Bone marrow aspirate smear — 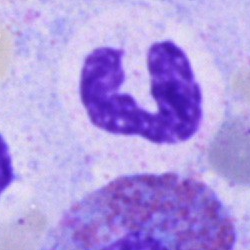

Specimen: bone marrow smear.
Cell type: segmented neutrophil.